250 by 250 pixels · bone marrow smear · May-Grünwald-Giemsa/Pappenheim stain
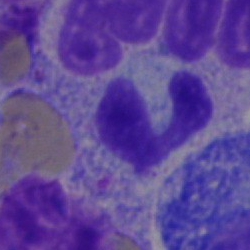

Morphology consistent with a stab cell.